Peripheral blood smear: 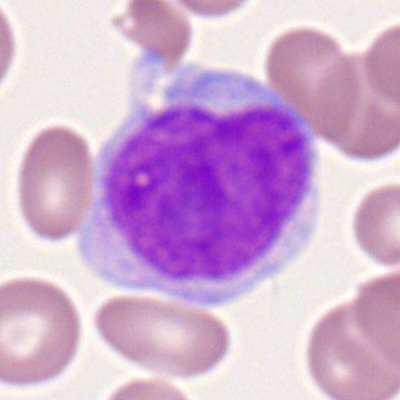Specimen: peripheral blood film.
Cell type: myeloid blast.
Lineage: myeloid.